Bone marrow aspirate smear: 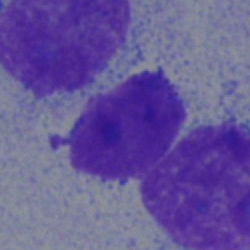 Cell type: blast cell.